Pappenheim-stained · bone marrow aspirate smear — 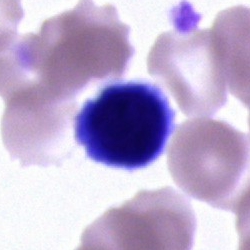 Q: What is the morphological classification of this cell?
A: Unidentifiable cell.